Bone marrow aspirate smear
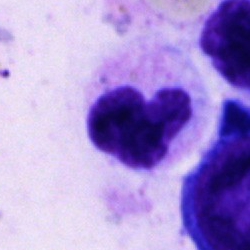
Showing a neutrophil (segmented).